Bone marrow aspirate smear
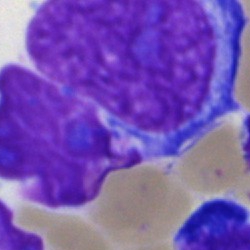
The classification is artefact.